40× objective, oil immersion · bone marrow smear: 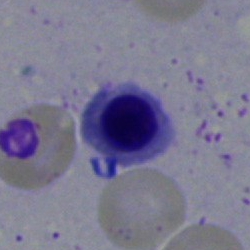
Showing a nucleated red blood cell.